Bone marrow aspirate smear
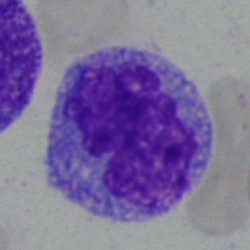 Morphological class = monocyte.